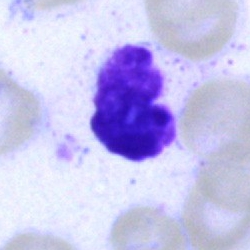 Specimen: bone marrow smear.
Cell: artifact.